Bone marrow smear · May-Grünwald-Giemsa stain · brightfield, 40× oil-immersion objective.
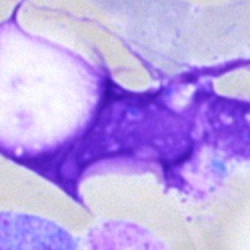 Showing an artifact.